MGG-stained · bone marrow smear:
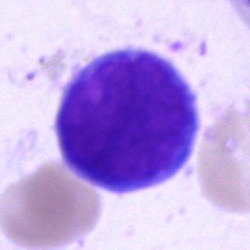

Cell at the center identified as a blast.